Brightfield, 40× oil-immersion objective. Bone marrow smear: 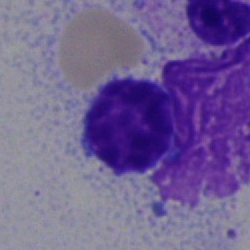
Showing a lymphocyte.